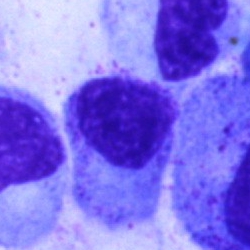Impression — lymphocyte.